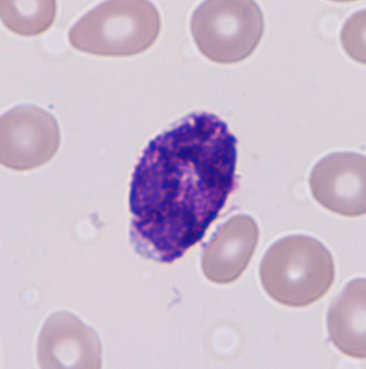{"cell_type": "basophilic granulocyte", "lineage": "myeloid"}
Image: Peripheral blood film · 366×369 px · CellaVision DM96 digital cell image.